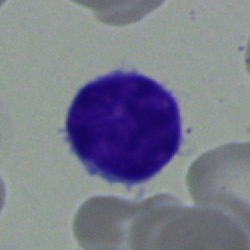 Impression → lymphocyte.